Bone marrow smear: 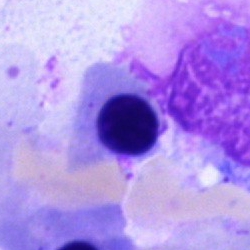 Cell at the center identified as a normoblast.